Bone marrow aspirate smear
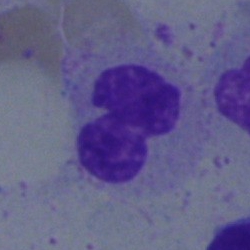Impression → neutrophil (segmented).